Bone marrow aspirate smear; cell of interest centered in the field — 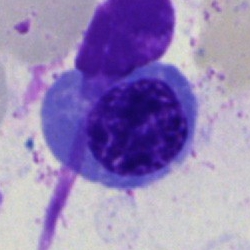
Specimen: bone marrow smear.
Cell: normoblast.
Lineage: erythroid.